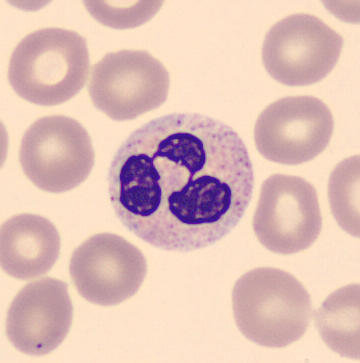

Acquisition: Peripheral blood film. Segmented neutrophil.